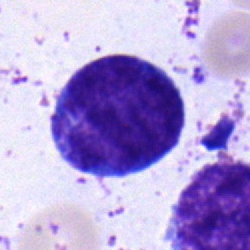Lymphocyte.